Bone marrow aspirate smear: 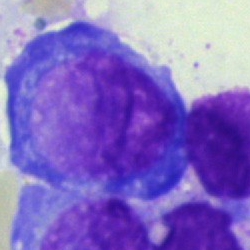 The cell shown is a proerythroblast.